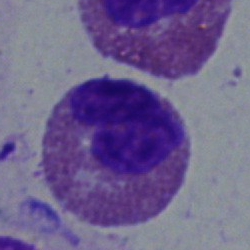
Cell = eosinophilic granulocyte.